Bone marrow aspirate smear: 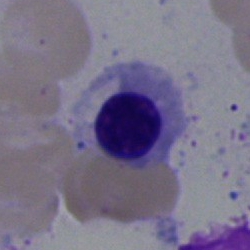An erythroblast.